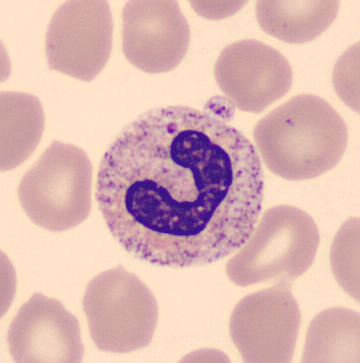 This is a stab cell.
Acquisition: 360×363 px · peripheral blood film.